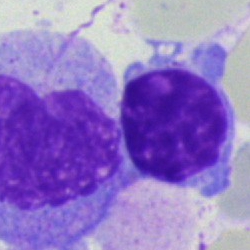 Cell = monocyte.